Bone marrow aspirate smear; image size 250×250.
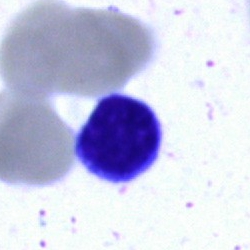Morphology consistent with a lymphocyte.